Bone marrow smear: 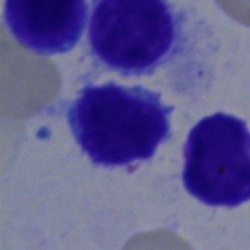
{"cell_type": "lymphocyte", "lineage": "lymphoid"}